Cropped around one cell; peripheral blood film: 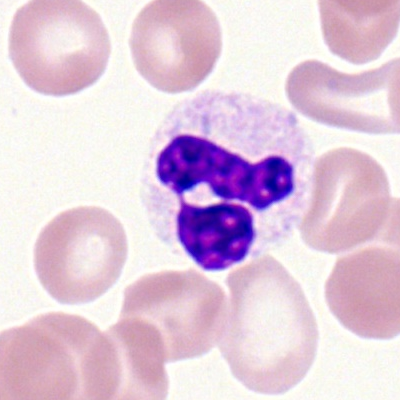

Classification: segmented neutrophil.